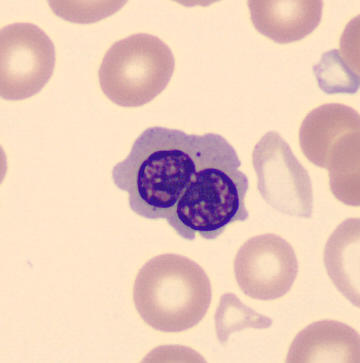

Morphology consistent with a nucleated red blood cell. Peripheral blood film; MGG stain.